Bone marrow smear. 250×250
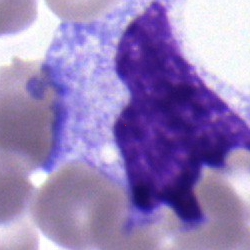

A progranulocyte.